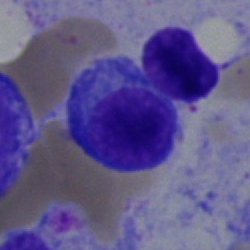Morphology — plasma cell.